Bone marrow smear.
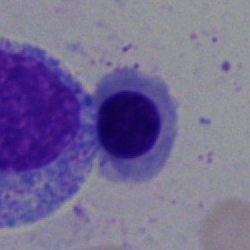Nucleated red blood cell.